Bone marrow aspirate smear:
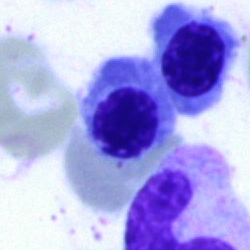

Specimen: bone marrow smear.
Cell type: normoblast.
Lineage: erythroid.